Bone marrow aspirate smear; May-Grünwald-Giemsa/Pappenheim stain; brightfield microscopy, 40× oil immersion: 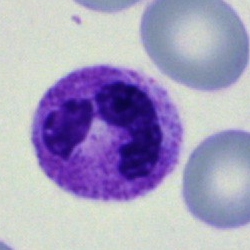 Neutrophil (segmented).